Bone marrow smear: 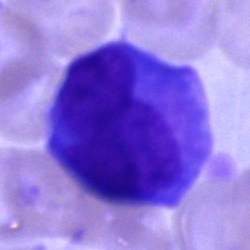 Morphology → blast cell.